Bone marrow aspirate smear: 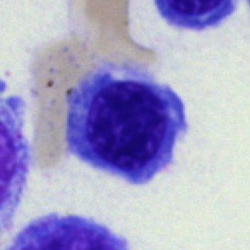 Morphological class — normoblast.